Image size 250×250; bone marrow smear:
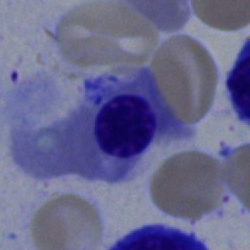 Q: What type of cell is this?
A: It is an erythroblast.